Bone marrow aspirate smear
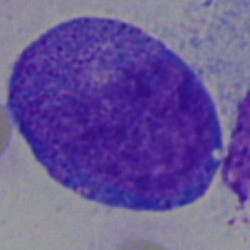This is a progranulocyte.